Pappenheim-stained; bone marrow smear:
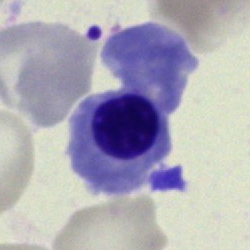

Cell: normoblast.